MGG-stained; image size 250×250; bone marrow aspirate smear — 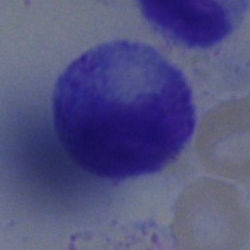
Specimen: bone marrow smear.
Cell: promyelocyte.
Lineage: myeloid.